MGG-stained; bone marrow aspirate smear; 40× objective, oil immersion: 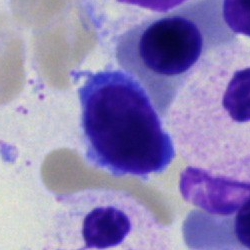Morphological class = lymphocyte.